Bone marrow aspirate smear. May-Grünwald-Giemsa/Pappenheim stain:
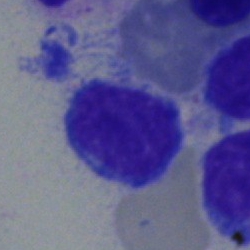This is a lymphocyte.